40× objective, oil immersion · bone marrow smear.
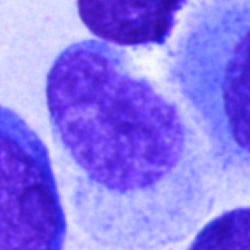Impression — unidentifiable cell.